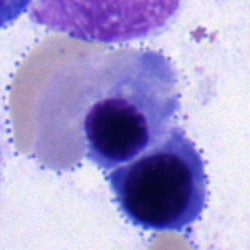
Specimen: bone marrow smear.
Cell: erythroblast.
Lineage: erythroid.